Bone marrow aspirate smear: 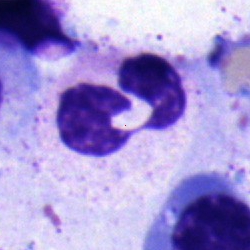Polymorphonuclear neutrophil.